250 by 250 pixels; bone marrow smear:
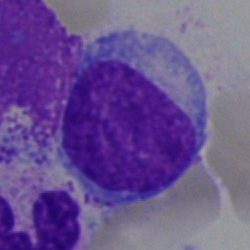

Specimen: bone marrow smear.
Cell: lymphocyte.
Lineage: lymphoid.